Bone marrow smear.
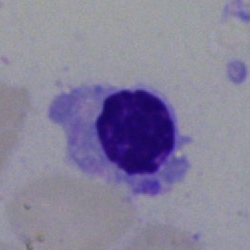

Specimen: bone marrow aspirate smear.
Cell type: nucleated red blood cell.